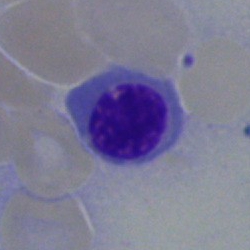
Cell at the center identified as an erythroblast.